Bone marrow aspirate smear: 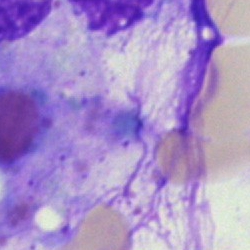
Showing an artefact.